Bone marrow aspirate smear; 250×250.
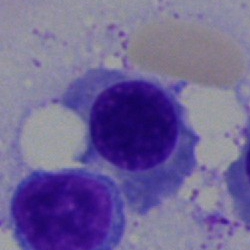

Cell type: erythroblast.